Bone marrow smear — 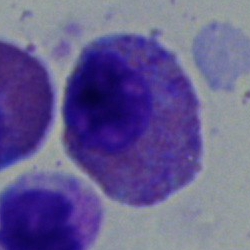 Q: What is shown here?
A: It is an eosinophil.